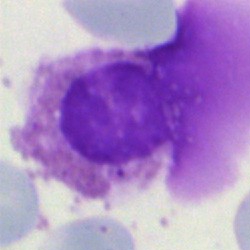The classification is artefact.